Bone marrow aspirate smear. Brightfield, 40× oil-immersion objective:
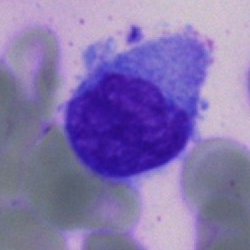A monocyte.